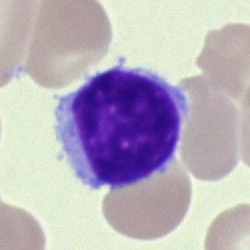Impression → lymphocyte.